Bone marrow smear:
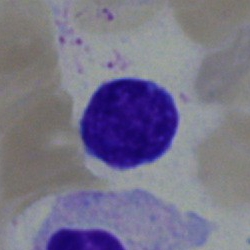 Q: What is shown here?
A: It is a lymphocyte.